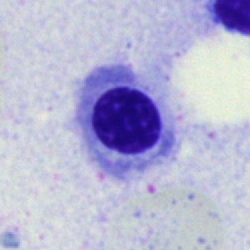 Showing a nucleated red cell.